Bone marrow smear; May-Grünwald-Giemsa stain.
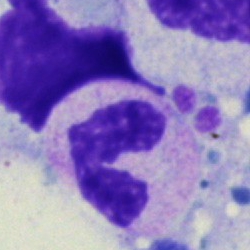Morphological class: neutrophil (segmented).